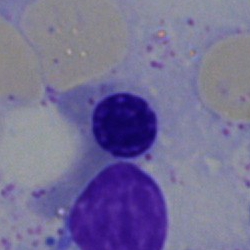

Erythroblast.